Bone marrow smear.
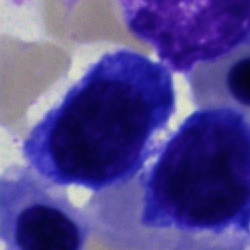 Impression — nucleated red blood cell.